Bone marrow aspirate smear; cropped around one cell; 40× objective, oil immersion
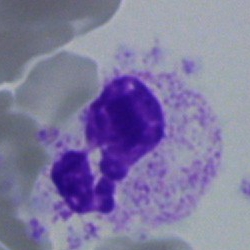Morphological class: polymorphonuclear neutrophil.